Bone marrow smear
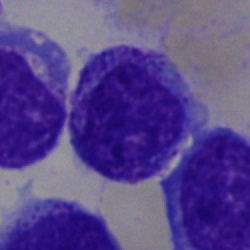Blast.